Bone marrow aspirate smear; Pappenheim-stained; 250×250
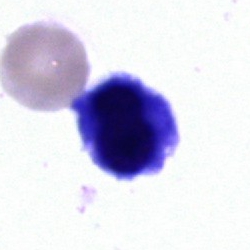

Impression — nucleated red cell.